Bone marrow aspirate smear: 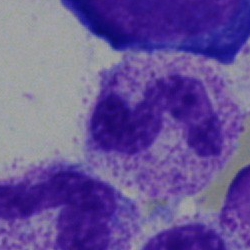

A neutrophil (segmented).